Bone marrow aspirate smear · 40× objective, oil immersion
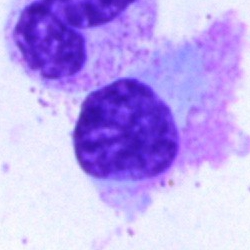

Q: What is the morphological classification of this cell?
A: This is a lymphocyte.